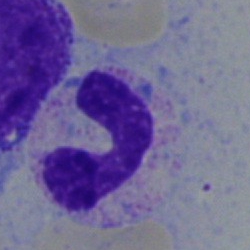

Classification = band neutrophil.